Bone marrow smear: 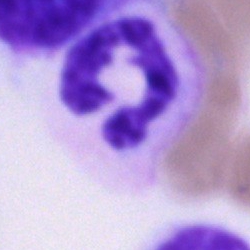 Showing a neutrophil (segmented).